Bone marrow smear. Image size 250×250. 40× objective, oil immersion.
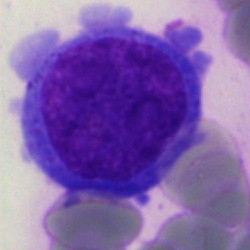Morphology consistent with a blast cell.